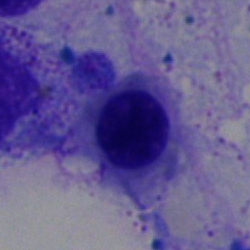Showing an erythroblast.